Romanowsky-stained · 100× objective, oil immersion · peripheral blood smear — 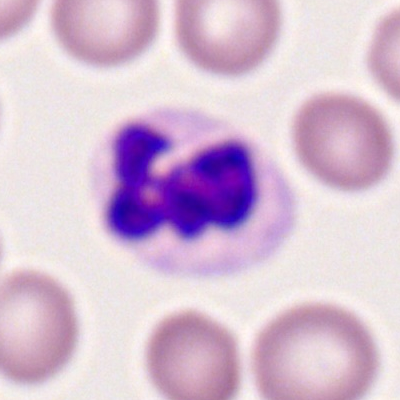Morphological class = neutrophil (segmented).